Bone marrow smear
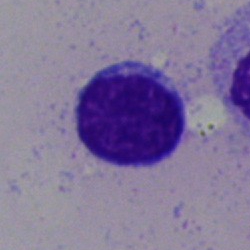Impression — lymphocyte.